Single-cell crop. Bone marrow aspirate smear — 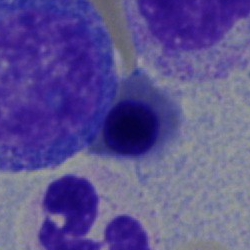
Impression → nucleated red cell.